Bone marrow aspirate smear: 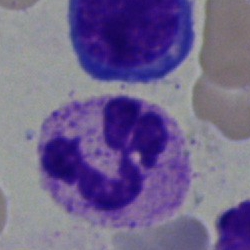 Morphology — neutrophil (segmented).